Bone marrow smear. 40× objective, oil immersion
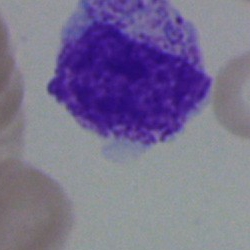Impression → metamyelocyte.